Bone marrow smear — 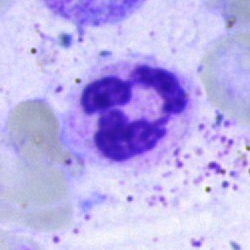

Cell at the center identified as a segmented neutrophil.